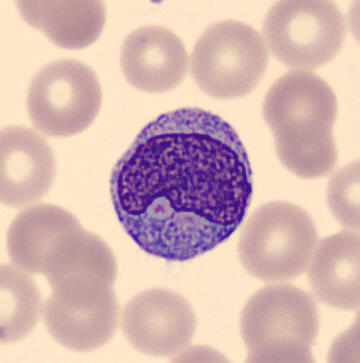

Q: What is the morphological classification of this cell?
A: It is a monocyte.
Peripheral blood film.